40× objective, oil immersion. Bone marrow smear. May-Grünwald-Giemsa stain
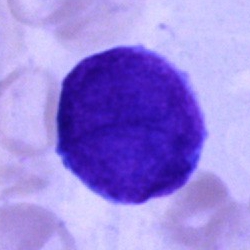
Q: What is the morphological classification of this cell?
A: Blast.